Bone marrow smear — 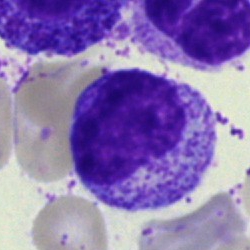 Cell type: myelocyte.